Peripheral blood smear. Cell of interest centered in the field:
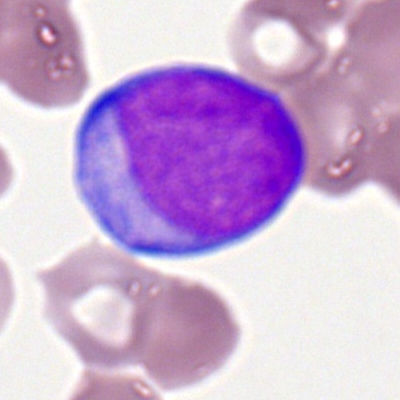 A myeloid blast.